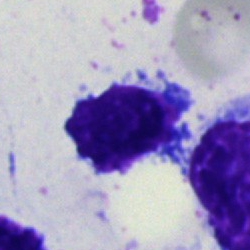 Impression → lymphocyte.